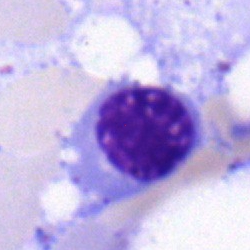Cell type: erythroblast.